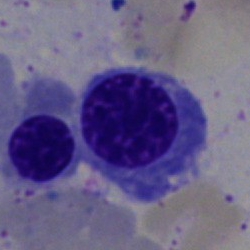
{"cell_type": "nucleated red cell", "lineage": "erythroid"}